Bone marrow smear:
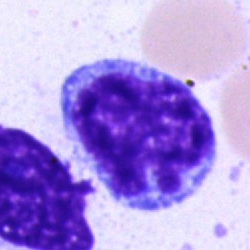

Morphological class: blast.